Peripheral blood smear; Romanowsky stain; 400×400:
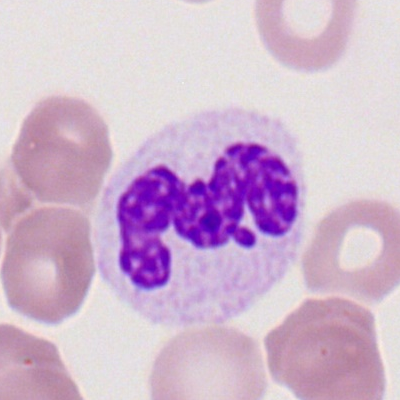
Showing a polymorphonuclear neutrophil.